Bone marrow smear.
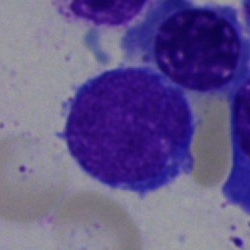
Q: What type of cell is this?
A: A lymphocyte.